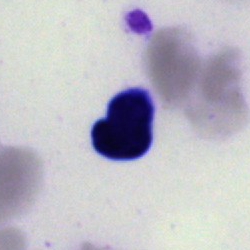 The cell is artefact.